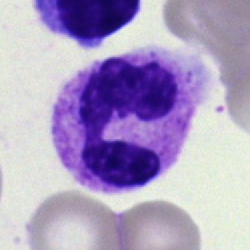Specimen: bone marrow aspirate smear.
Cell: neutrophil (segmented).